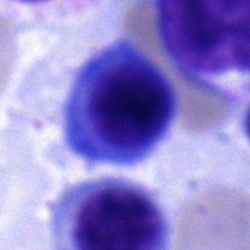 Morphological class: nucleated red cell.